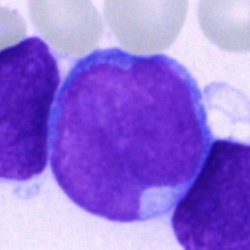

Blast.